Bone marrow aspirate smear: 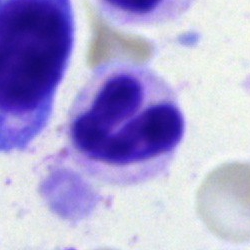
The cell type is neutrophil (segmented).